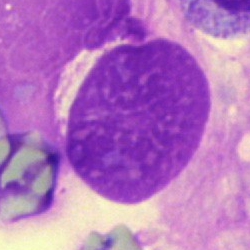

Classification = artefact.